Peripheral blood film: 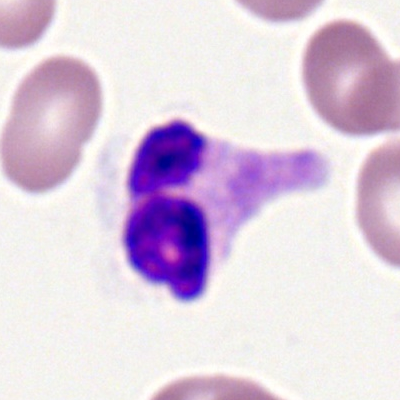

The cell shown is a segmented neutrophil.